Bone marrow smear · Pappenheim-stained.
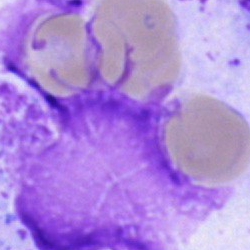

Morphology consistent with an artifact.